Cell of interest centered in the field. Bone marrow smear
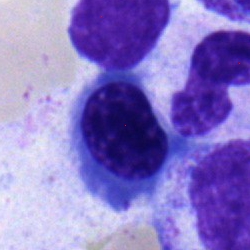Morphology consistent with a nucleated red cell.